Bone marrow smear
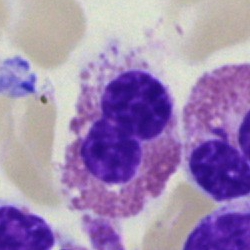 Q: Which cell type is shown here?
A: An eosinophil.